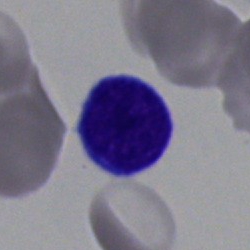Classification: lymphocyte.